Bone marrow aspirate smear; brightfield, 40× oil-immersion objective.
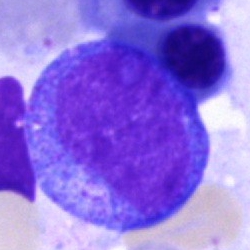

Specimen: bone marrow aspirate smear.
Morphological class: progranulocyte.
Lineage: myeloid.